Bone marrow aspirate smear — 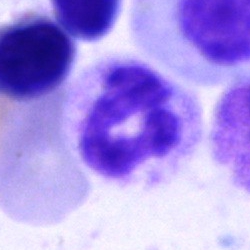

Q: What is the morphological classification of this cell?
A: It is a polymorphonuclear neutrophil.